Bone marrow aspirate smear; brightfield, 40× oil-immersion objective
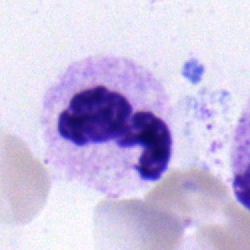
Specimen: bone marrow smear.
Cell type: segmented neutrophil.
Lineage: myeloid.